Bone marrow smear; 250×250:
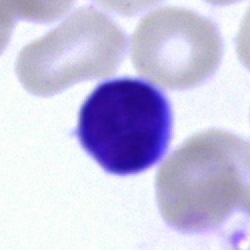Morphology consistent with a lymphocyte.